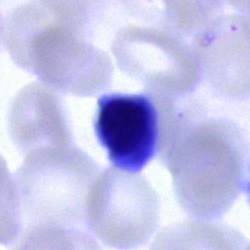
Q: What cell is this?
A: A nucleated red blood cell.